Bone marrow aspirate smear
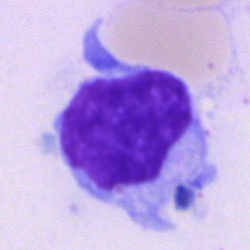
Q: Which cell type is shown here?
A: A lymphocyte.